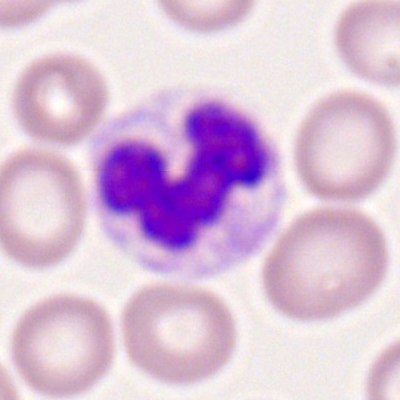

{"cell_type": "polymorphonuclear neutrophil"}